Cell of interest centered in the field; bone marrow aspirate smear
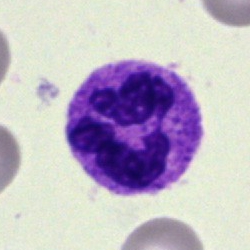 Cell at the center identified as a neutrophil (segmented).